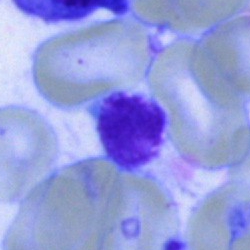Cell — artefact.